Bone marrow smear:
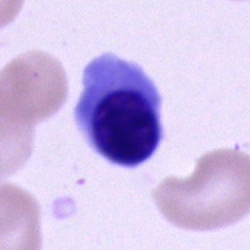
Classification — erythroblast.